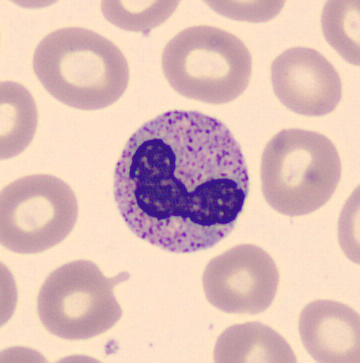Cell type = band neutrophil.
Acquisition: 360 by 363 pixels. May Grünwald-Giemsa stain. Peripheral blood smear.